Bone marrow smear
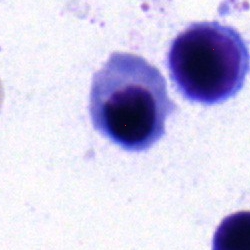
Morphology consistent with an erythroblast.